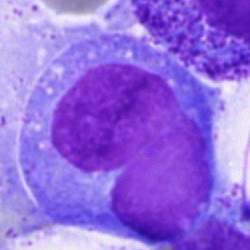

Bone marrow smear showing a blast.